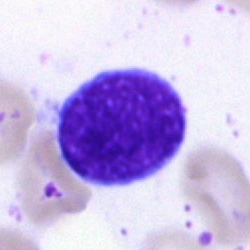

A lymphocyte on a bone marrow smear.